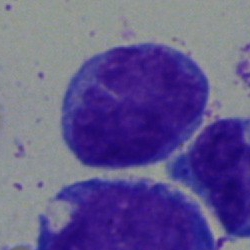 Impression → blast.